Bone marrow aspirate smear: 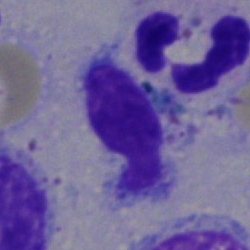The cell shown is an artifact.